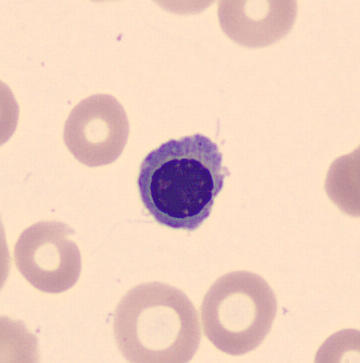

Preparation: Peripheral blood smear.

Q: What cell is this?
A: Nucleated red cell.